Bone marrow aspirate smear · cell of interest centered in the field:
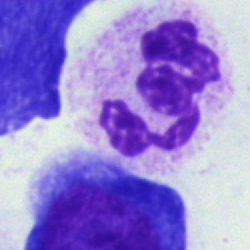

Specimen: bone marrow aspirate smear.
Classification: polymorphonuclear neutrophil.
Lineage: myeloid.